M8 digital microscope (Precipoint), 100× oil immersion · peripheral blood film · cell of interest centered in the field — 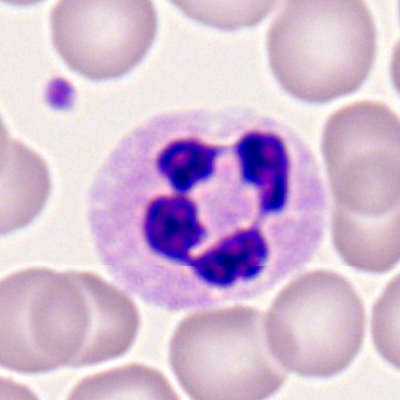The cell type is neutrophil (segmented).